Pappenheim-stained · 250×250 px · bone marrow aspirate smear:
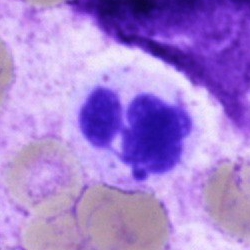Cell at the center identified as a segmented neutrophil.